Bone marrow aspirate smear; 250×250 px
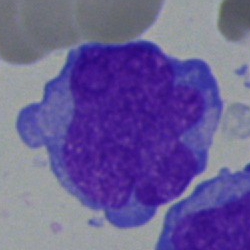

Q: What type of cell is this?
A: Blast cell.